Bone marrow smear; cropped around one cell:
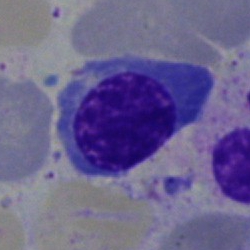
Q: What cell is this?
A: Normoblast.